Cell of interest centered in the field · bone marrow smear
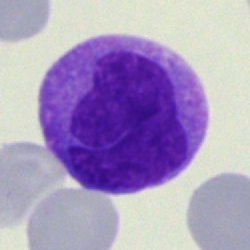 Specimen: bone marrow smear.
Morphological class: monocyte.
Lineage: myeloid.